Bone marrow smear:
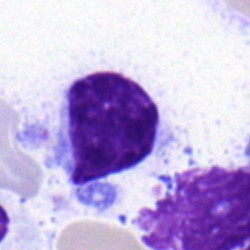Impression → lymphocyte.